Bone marrow aspirate smear — 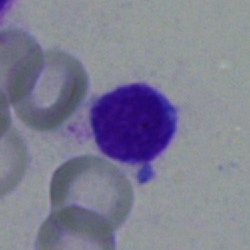 Showing a lymphocyte.